Bone marrow aspirate smear — 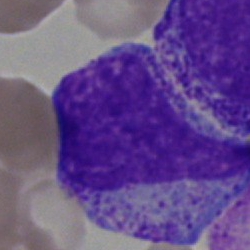 The cell type is progranulocyte.